Bone marrow aspirate smear; single-cell crop: 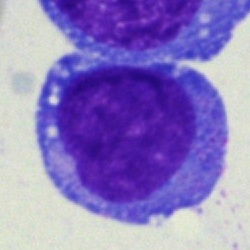
The morphological class is blast.